Pappenheim-stained · 40× objective, oil immersion · bone marrow aspirate smear
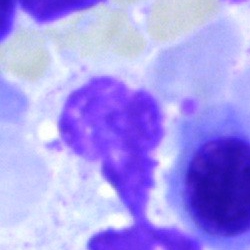

Specimen: bone marrow aspirate smear.
Morphological class: artifact.